400 by 400 pixels; peripheral blood film: 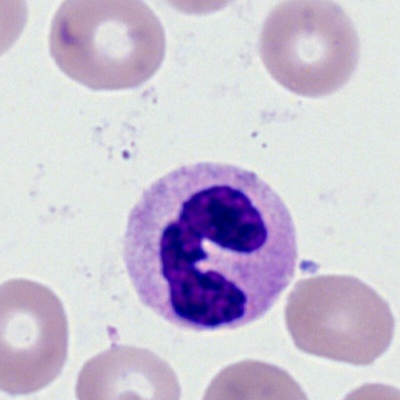

This is a segmented neutrophil.